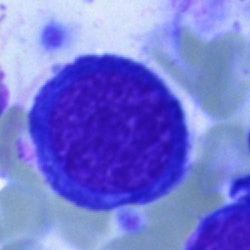

Showing a normoblast.